Bone marrow aspirate smear: 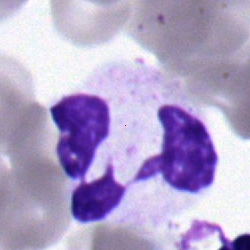
Morphological class: polymorphonuclear neutrophil.